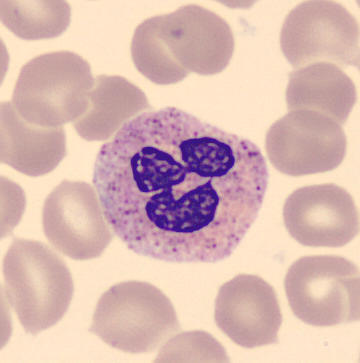Morphology consistent with a polymorphonuclear neutrophil.